Field centered on one cell. Bone marrow aspirate smear:
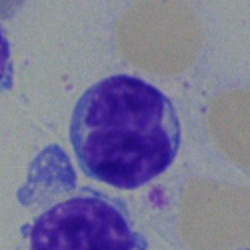This is a lymphocyte.